Bone marrow aspirate smear · cell of interest centered in the field · 250 by 250 pixels
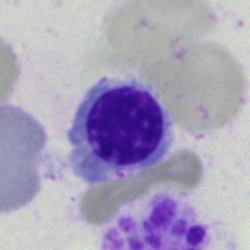
Classification = normoblast.